Bone marrow aspirate smear.
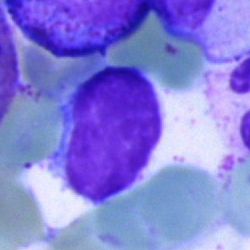
Impression — lymphocyte.